Cropped around one cell; bone marrow aspirate smear: 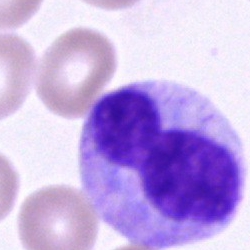 Morphology — unidentifiable cell.